Bone marrow smear.
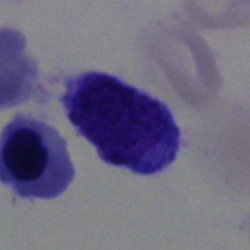Classification = lymphocyte.